Bone marrow aspirate smear; cropped around one cell:
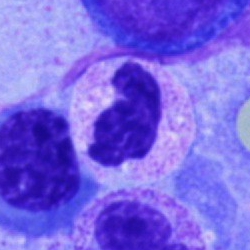

Segmented neutrophil.